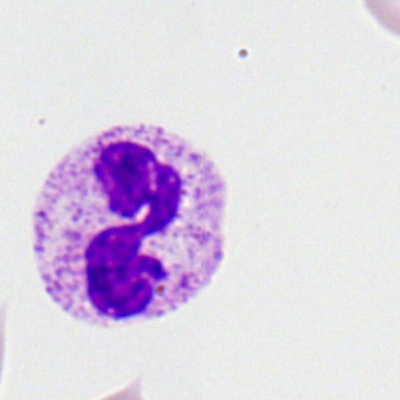 Peripheral blood film, cell at the center — segmented neutrophil.